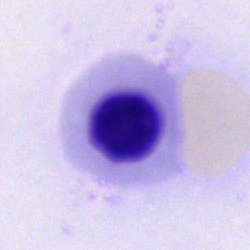
Morphology consistent with a nucleated red blood cell.